Bone marrow smear: 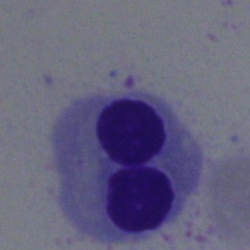
This is a normoblast.